Bone marrow smear — 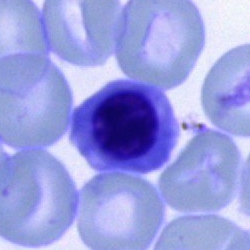

This is a nucleated red blood cell.